Bone marrow smear: 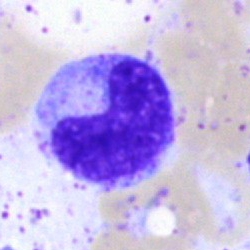This is a band-form neutrophil.